Peripheral blood film
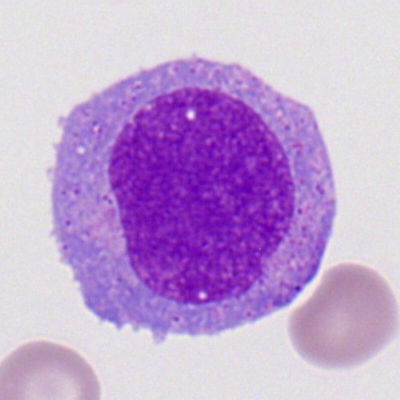Specimen: peripheral blood smear.
Cell: myeloid blast.
Lineage: myeloid.